Bone marrow smear; May-Grünwald-Giemsa/Pappenheim stain:
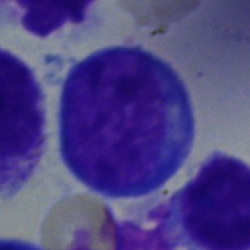

{"cell_type": "blast cell"}